Bone marrow aspirate smear:
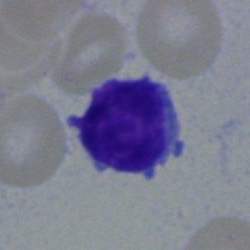

Specimen: bone marrow aspirate smear.
Cell type: lymphocyte.